Peripheral blood smear
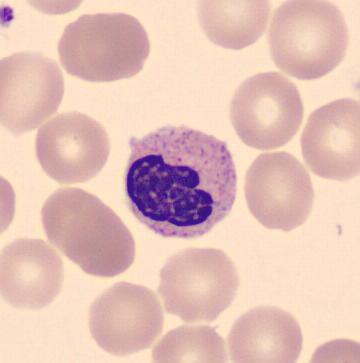
Specimen: peripheral blood smear.
Cell type: polymorphonuclear neutrophil.
Lineage: myeloid.